Bone marrow aspirate smear. 40× objective, oil immersion
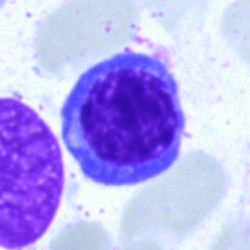An erythroblast.